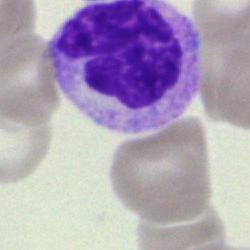

Morphology — segmented neutrophil.